Bone marrow smear
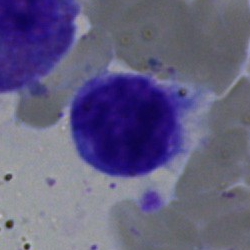 The cell type is lymphocyte.